Brightfield microscopy, 40× oil immersion; bone marrow smear: 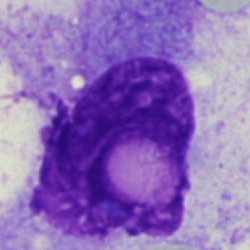
Specimen: bone marrow aspirate smear.
Cell type: artifact.